Bone marrow aspirate smear.
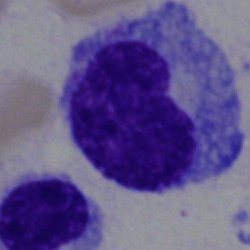
Cell at the center identified as a metamyelocyte.